Bone marrow aspirate smear
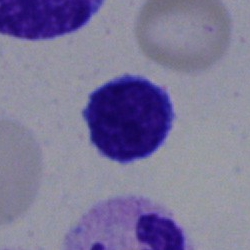The classification is lymphocyte.